Bone marrow aspirate smear:
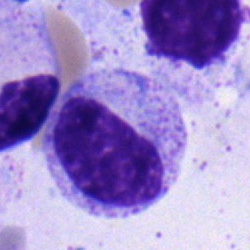

Q: What type of cell is this?
A: A myelocyte.